May-Grünwald-Giemsa/Pappenheim stain. 250×250 px. Bone marrow smear.
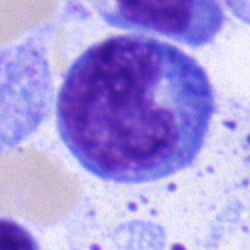Classification: blast.